Bone marrow aspirate smear
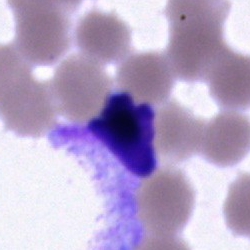The cell shown is an artefact.